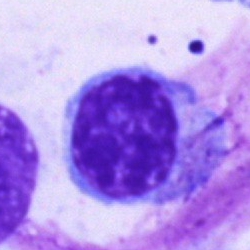 A lymphocyte on a bone marrow smear.